Bone marrow aspirate smear — 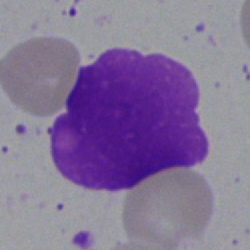
Morphology consistent with an artifact.